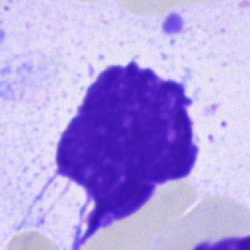
Cell at the center identified as an artifact.